Bone marrow aspirate smear: 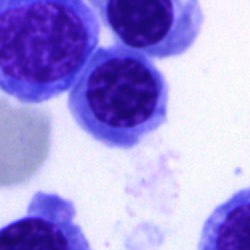Classification — normoblast.